Bone marrow smear — 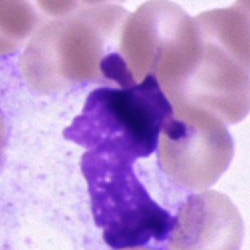
Q: What is shown here?
A: Artifact.